Image size 250×250; brightfield, 40× oil-immersion objective; bone marrow smear.
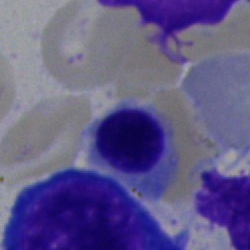 Morphological class — erythroblast.